Bone marrow smear:
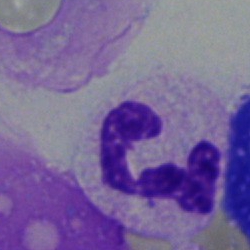
Classification = neutrophil (segmented).